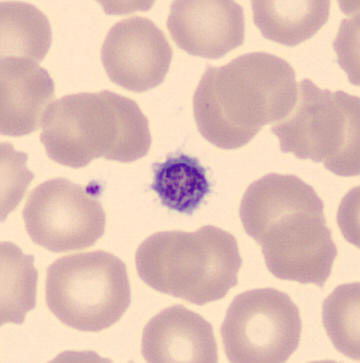
This is a platelet.